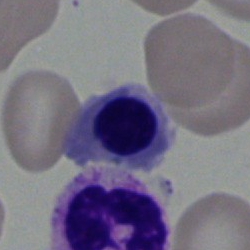 Q: What cell is this?
A: A nucleated red blood cell.